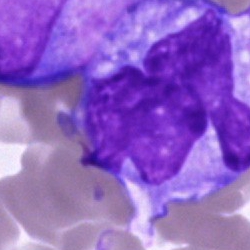 Monocyte.